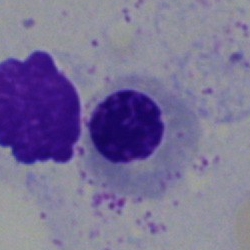Q: Which cell type is shown here?
A: It is an erythroblast.